Peripheral blood smear. Romanowsky stain: 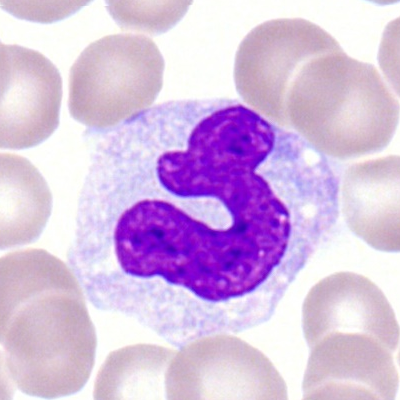Cell type = monocyte.